Bone marrow smear; single-cell crop:
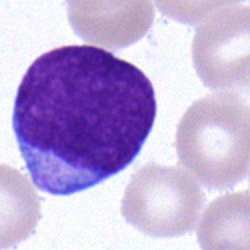
A blast.